Bone marrow aspirate smear:
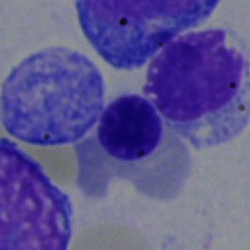

{"cell_type": "nucleated red cell", "lineage": "erythroid"}